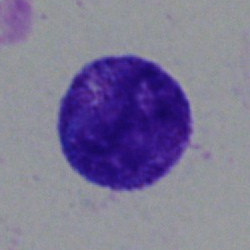
Bone marrow aspirate smear, cell at the center — promyelocyte.